Bone marrow smear:
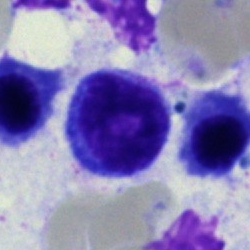 The classification is lymphocyte.